Peripheral blood smear — 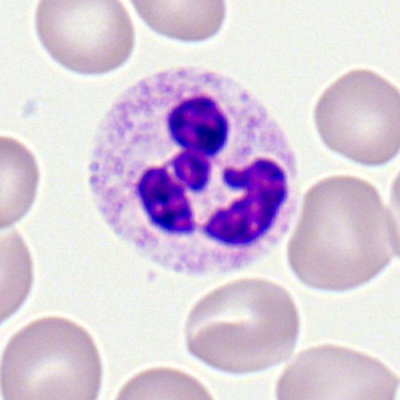
Neutrophil (segmented).